Romanowsky-type stain; peripheral blood smear — 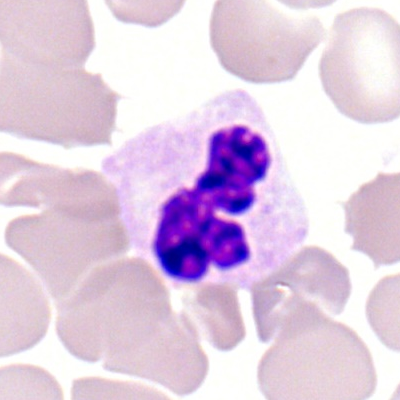

Showing a neutrophil (segmented).